Bone marrow aspirate smear: 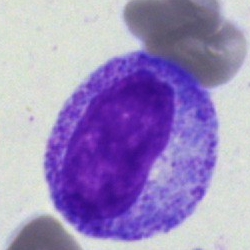

A promyelocyte.